Single-cell crop. Bone marrow aspirate smear.
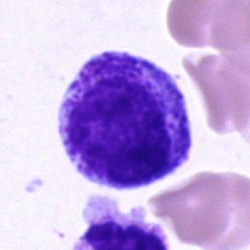Morphological class — myelocyte.